Bone marrow smear:
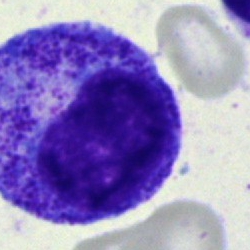The cell shown is a promyelocyte.